Bone marrow smear:
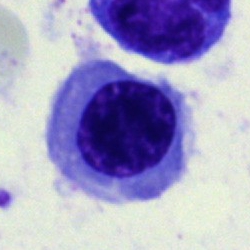 Showing an erythroblast.